Bone marrow aspirate smear; 40× objective, oil immersion — 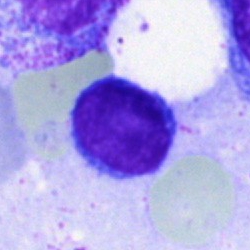{"cell_type": "lymphocyte"}